Single-cell crop · bone marrow aspirate smear · MGG-stained: 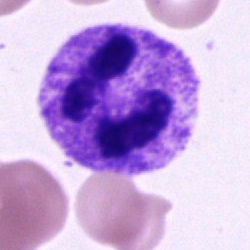Morphology consistent with a neutrophil (segmented).